Image size 400×400. Peripheral blood film
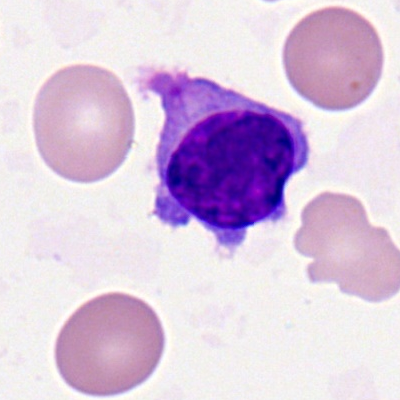

The cell type is lymphocyte.